Peripheral blood smear; Romanowsky-stained:
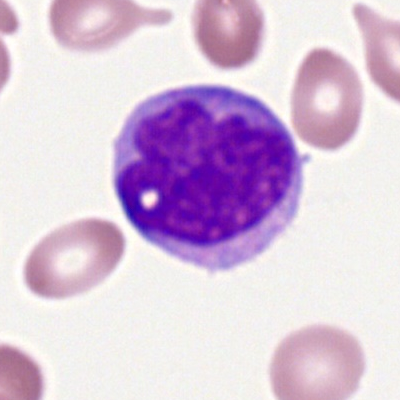A monocyte.